Bone marrow smear: 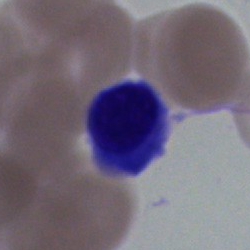The cell is nucleated red blood cell.